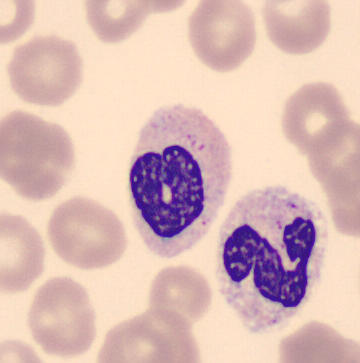
Morphological class: neutrophil (band).